Bone marrow smear: 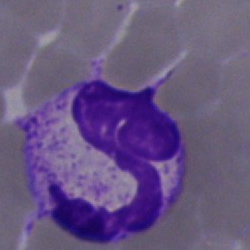

Specimen: bone marrow aspirate smear.
Cell: polymorphonuclear neutrophil.
Lineage: myeloid.